Bone marrow smear. May-Grünwald-Giemsa stain
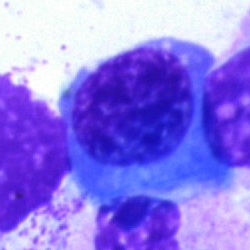

Morphology consistent with a nucleated red blood cell.